Bone marrow aspirate smear
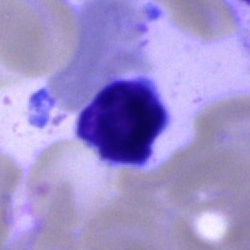
Cell at the center identified as a lymphocyte.